Bone marrow smear
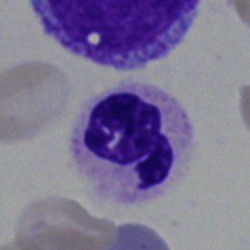

Q: What is shown here?
A: Segmented neutrophil.